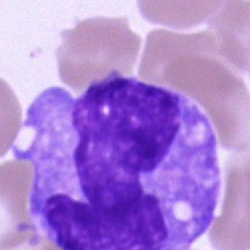 A monocyte on a bone marrow smear.